Peripheral blood film: 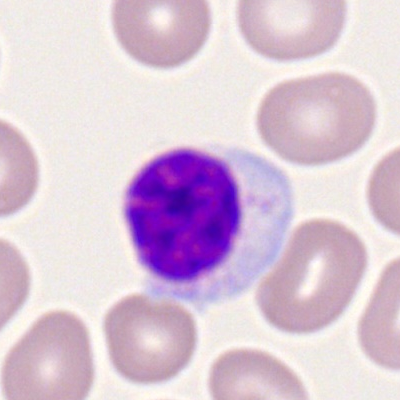

The cell shown is a typical lymphocyte.